Bone marrow smear:
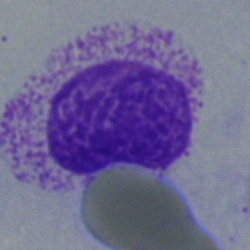

Myelocyte.